Field centered on one cell. Brightfield, 40× oil-immersion objective. Bone marrow aspirate smear: 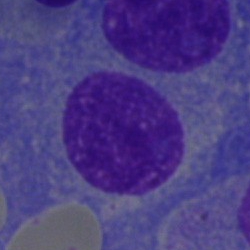 Classification = plasma cell.